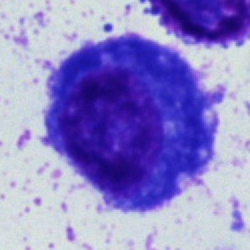
Q: What cell is this?
A: It is a plasmacyte.